Bone marrow smear · image size 250×250
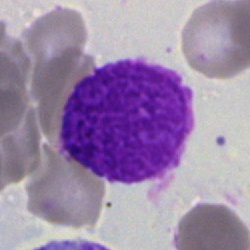
This is an artifact.